Pappenheim-stained; cropped around one cell; bone marrow smear — 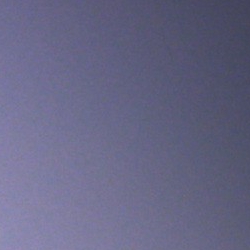An artifact.